Field centered on one cell; bone marrow aspirate smear; brightfield, 40× oil-immersion objective — 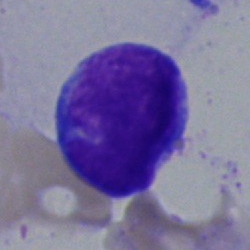 Showing a lymphocyte.